Peripheral blood smear. Field centered on one cell. Brightfield, 100× oil-immersion objective: 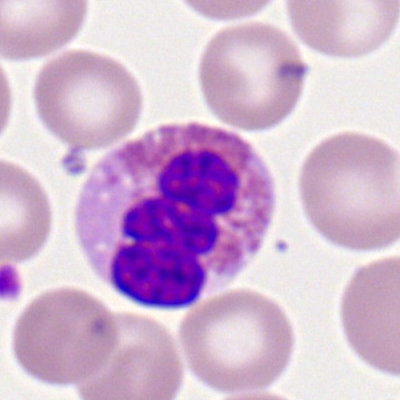
Cell at the center identified as an eosinophilic granulocyte.